250 by 250 pixels · bone marrow smear
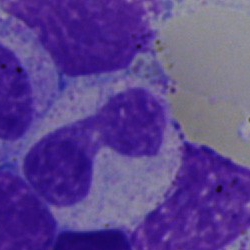 Morphology → neutrophil (segmented).